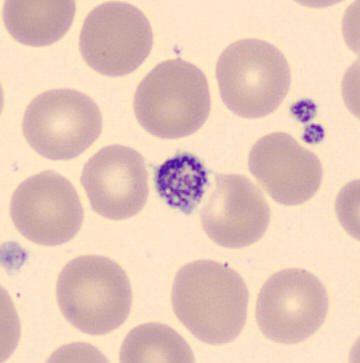 Morphological class = platelet. Preparation: Peripheral blood film.